Bone marrow smear
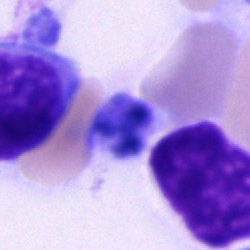

Cell — unidentifiable cell.